Bone marrow aspirate smear: 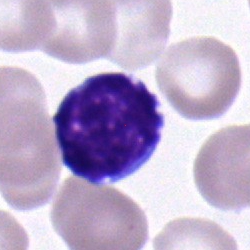
Morphology consistent with a lymphocyte.